Bone marrow aspirate smear.
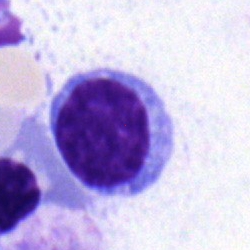 Classification = lymphocyte.